Bone marrow smear · 40× oil immersion — 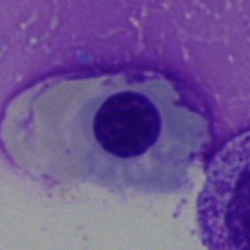

Showing a nucleated red cell.